250 by 250 pixels; bone marrow smear: 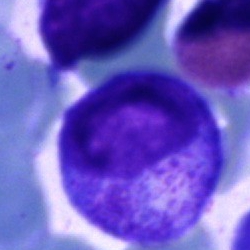 Q: Identify the cell.
A: It is a promyelocyte.